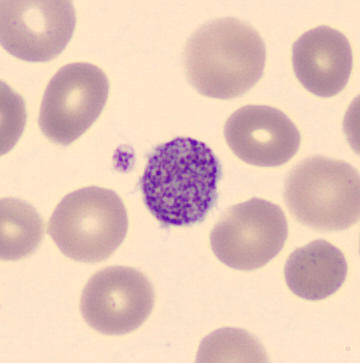 Classification — platelet.
Image: Peripheral blood smear; 360×363 px.